Brightfield, 40× oil-immersion objective; 250×250; bone marrow aspirate smear: 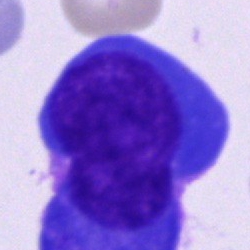Q: What is shown here?
A: It is a plasma cell.